Peripheral blood smear — 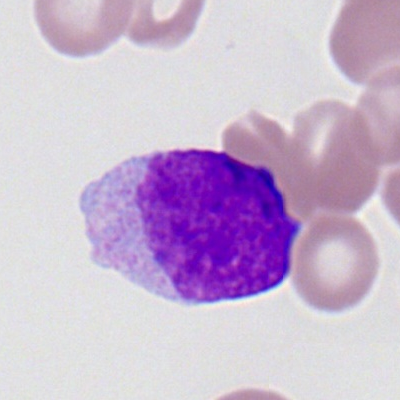The cell shown is a myeloblast.